Cropped around one cell · bone marrow aspirate smear · 250 by 250 pixels.
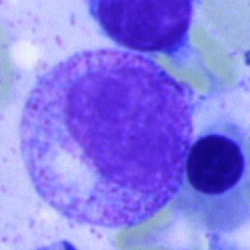
Cell at the center identified as a myelocyte.